40× oil immersion. Bone marrow smear: 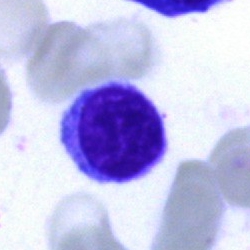 Showing a lymphocyte.